Bone marrow smear: 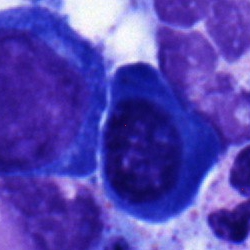Morphology consistent with a plasma cell.